Bone marrow aspirate smear
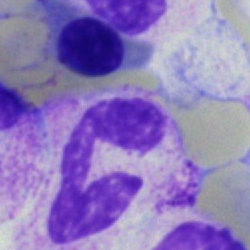

Cell: segmented neutrophil.